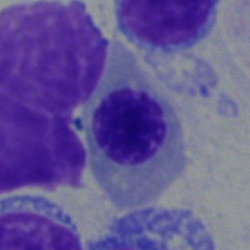
Specimen: bone marrow smear.
Cell: normoblast.